Bone marrow aspirate smear:
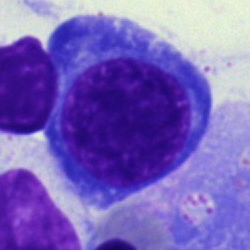 Classification — nucleated red blood cell.